Bone marrow smear: 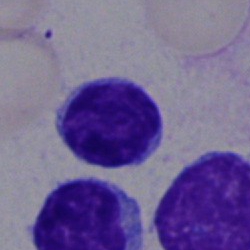 Specimen: bone marrow smear.
Classification: lymphocyte.
Lineage: lymphoid.